Pappenheim-stained · bone marrow aspirate smear · single-cell crop.
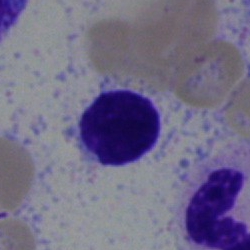 A lymphocyte.